Bone marrow aspirate smear — 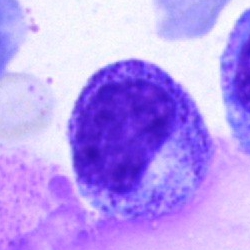 Classification = myelocyte.